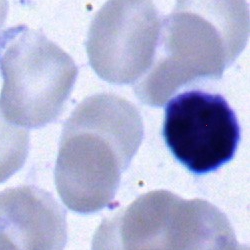
This is a lymphocyte.